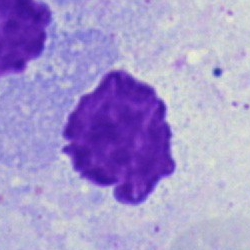 The classification is artefact.